40× objective, oil immersion; May-Grünwald-Giemsa stain; bone marrow smear.
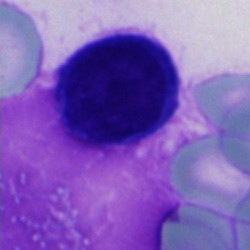Morphology — unidentifiable cell.